40× objective, oil immersion. Bone marrow aspirate smear. Image size 250×250:
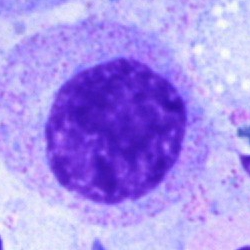
Cell at the center identified as a myelocyte.